Bone marrow smear.
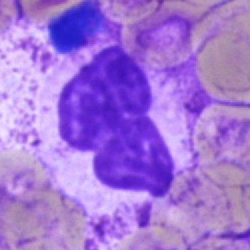Morphology → segmented neutrophil.